Bone marrow aspirate smear — 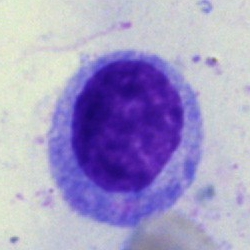 A promyelocyte.